Bone marrow smear:
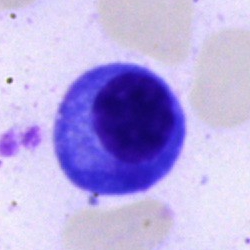

Morphology consistent with a plasma cell.